May-Grünwald-Giemsa/Pappenheim stain; bone marrow smear:
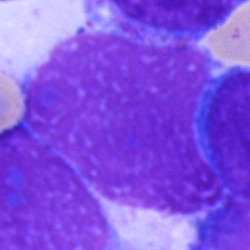

{"cell_type": "artifact"}